40× objective, oil immersion. Bone marrow aspirate smear: 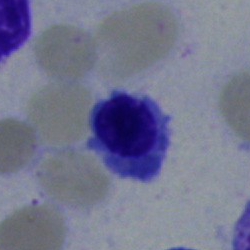 Impression → erythroblast.